Peripheral blood film; 100× oil immersion, 14.14 px/µm
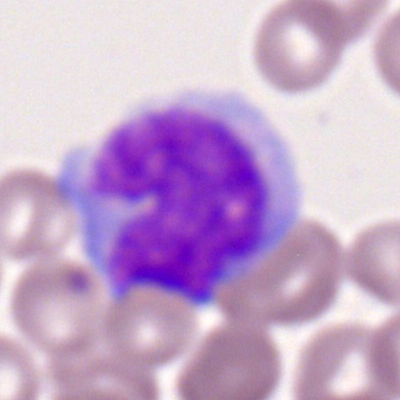

This is a monocyte.